Bone marrow aspirate smear.
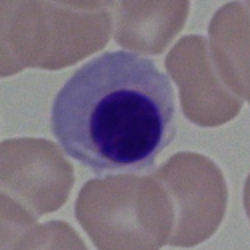
Cell at the center identified as an erythroblast.